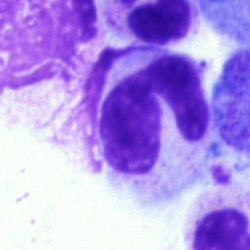

Bone marrow smear showing a neutrophil (band).